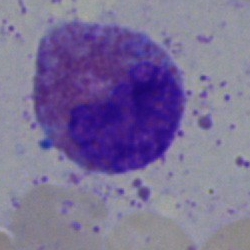

Morphological class — eosinophil.